Bone marrow smear
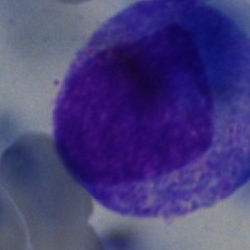

Morphology consistent with a promyelocyte.